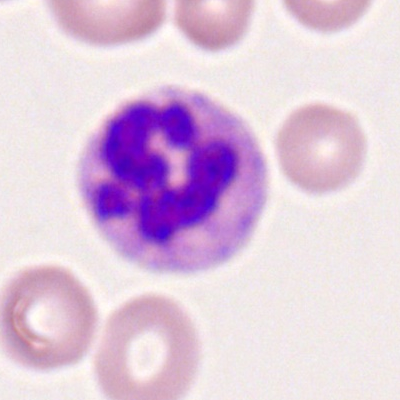

The cell shown is a polymorphonuclear neutrophil.